Bone marrow aspirate smear · cropped around one cell.
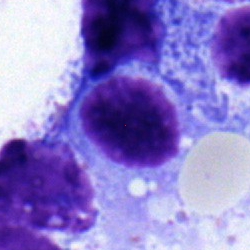 This is a lymphocyte.